Bone marrow smear. 250 by 250 pixels. 40× objective, oil immersion — 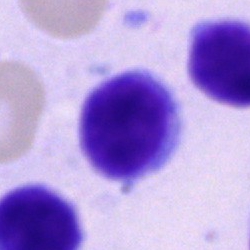
Morphological class = lymphocyte.